Bone marrow smear
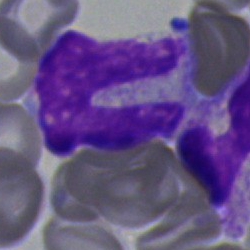Morphological class: monocyte.